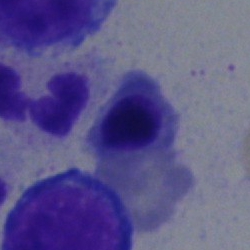Q: What is shown here?
A: It is a nucleated red blood cell.